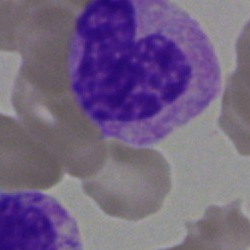 A stab cell on a bone marrow smear.